Brightfield microscopy, 40× oil immersion · bone marrow aspirate smear:
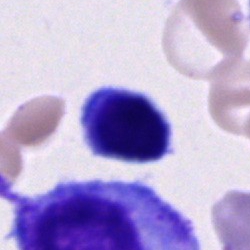 Cell at the center identified as a lymphocyte.